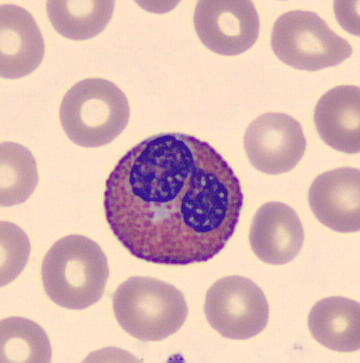

{"cell_type": "eosinophilic granulocyte", "lineage": "myeloid"}